Bone marrow smear · 40× oil immersion — 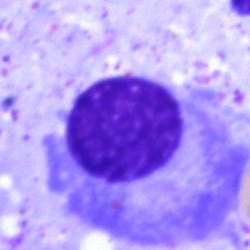
This is a plasmacyte.